Brightfield, 40× oil-immersion objective; bone marrow aspirate smear:
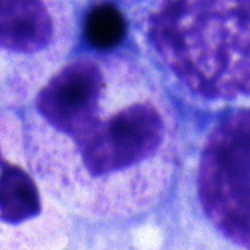

Band neutrophil.